Bone marrow smear — 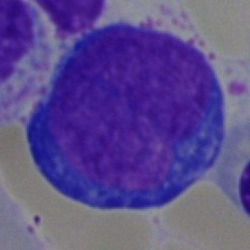 Classification — proerythroblast.